40× oil immersion · bone marrow aspirate smear — 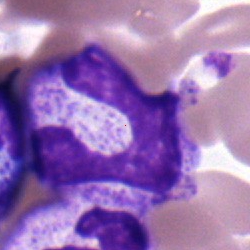Specimen: bone marrow smear.
Classification: segmented neutrophil.